Bone marrow aspirate smear.
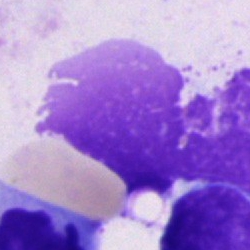 Q: What is shown here?
A: Artefact.